Bone marrow smear. 250×250 px:
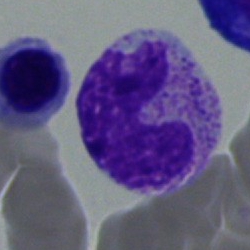Morphology — band neutrophil.